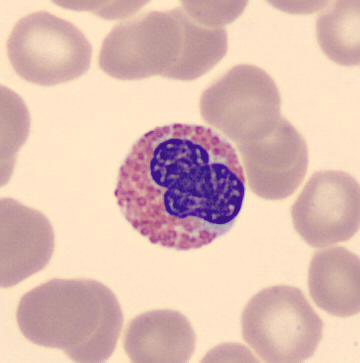Peripheral blood film.

The cell is eosinophilic granulocyte.